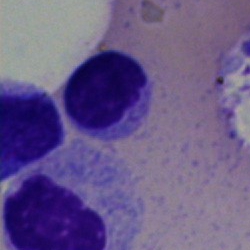 Q: What cell is this?
A: A lymphocyte.